Bone marrow smear — 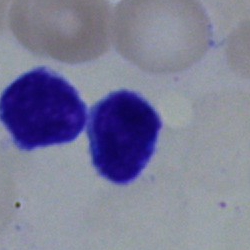
Specimen: bone marrow smear.
Cell: lymphocyte.
Lineage: lymphoid.